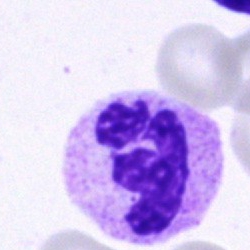
Morphological class: segmented neutrophil.